Bone marrow aspirate smear.
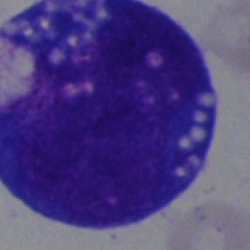
Showing a blast cell.